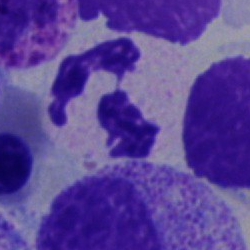

Q: What is shown here?
A: This is a segmented neutrophil.